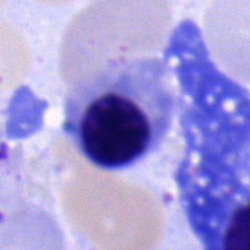
Single-cell crop from a bone marrow smear: nucleated red blood cell.